Peripheral blood film · cell of interest centered in the field:
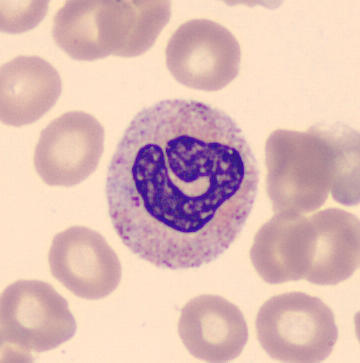

Cell at the center identified as a band neutrophil.